Pappenheim-stained; bone marrow smear:
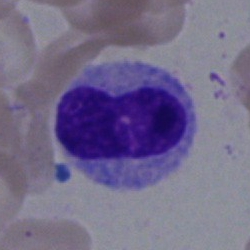Morphological class = neutrophil (band).